Bone marrow aspirate smear — 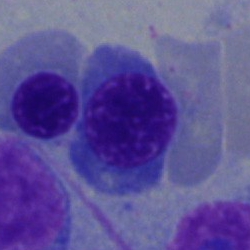Specimen: bone marrow aspirate smear.
Morphological class: erythroblast.
Lineage: erythroid.